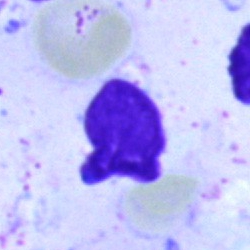

Single-cell crop from a bone marrow smear: artifact.